Brightfield, 40× oil-immersion objective · May-Grünwald-Giemsa/Pappenheim stain · bone marrow aspirate smear: 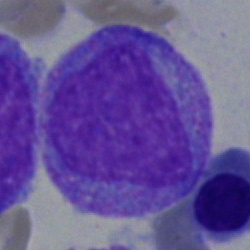
Cell at the center identified as a progranulocyte.